Bone marrow smear · MGG-stained.
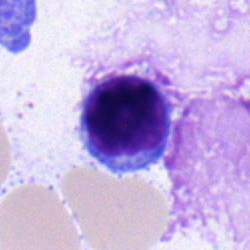 Specimen: bone marrow aspirate smear.
Cell type: lymphocyte.
Lineage: lymphoid.